Bone marrow smear — 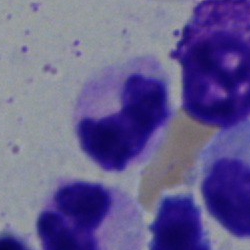

The morphological class is segmented neutrophil.